Bone marrow smear.
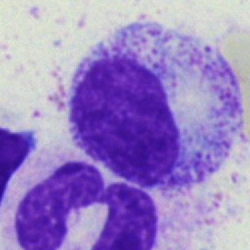

Q: Which cell type is shown here?
A: It is a myelocyte.